Bone marrow smear · 40× objective, oil immersion: 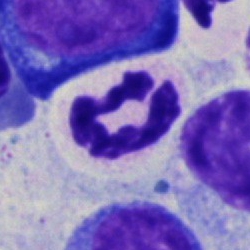 The cell shown is a segmented neutrophil.